Brightfield microscopy, 40× oil immersion. Bone marrow aspirate smear — 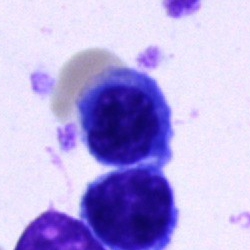 Showing a nucleated red blood cell.